Brightfield microscopy, 40× oil immersion; cell of interest centered in the field; bone marrow smear: 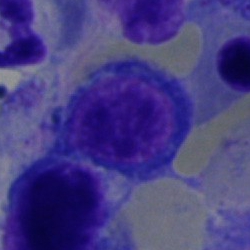{"cell_type": "erythroblast"}